Bone marrow smear. MGG-stained. 250 by 250 pixels
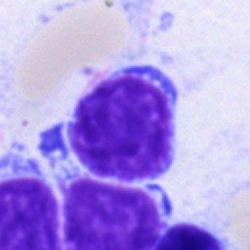 Impression → lymphocyte.